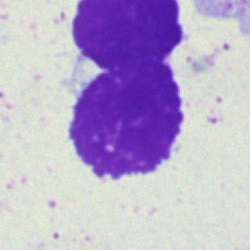

Cell at the center identified as an artifact.